May-Grünwald-Giemsa/Pappenheim stain. 40× oil immersion. Bone marrow smear.
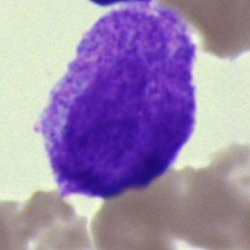 {"cell_type": "blast"}